Bone marrow smear
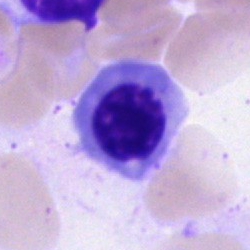Classification: nucleated red blood cell.